Bone marrow smear · Pappenheim-stained · image size 250×250.
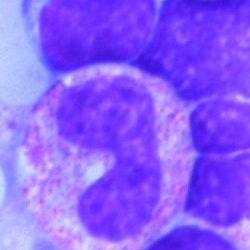

Q: Which cell type is shown here?
A: It is a stab cell.